Peripheral blood film:
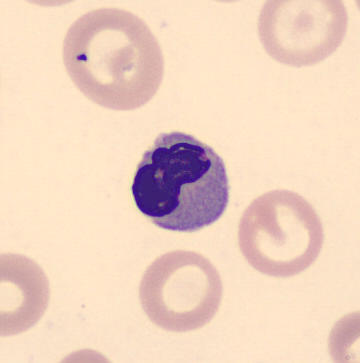A nucleated red blood cell.